Brightfield, 40× oil-immersion objective · bone marrow smear
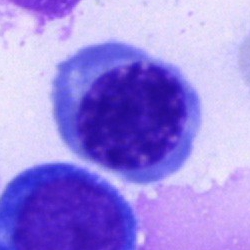Q: What cell is this?
A: An erythroblast.